Bone marrow aspirate smear — 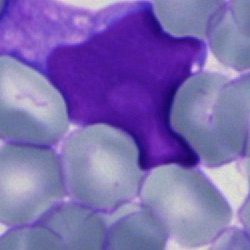Cell at the center identified as a blast.